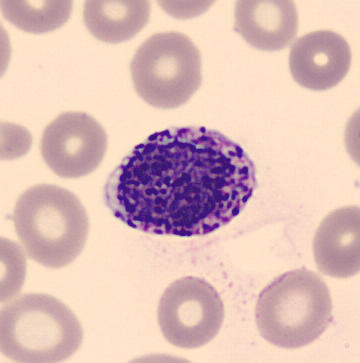
Image: Automated cell imaging (CellaVision DM96). Peripheral blood film. Q: Which cell type is shown here?
A: It is a basophilic granulocyte.